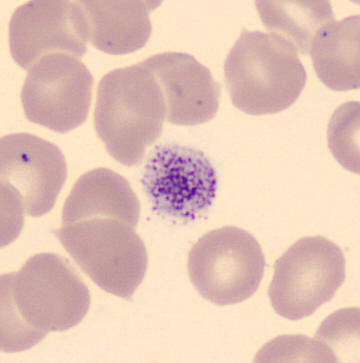Classification: platelet.
Peripheral blood film · May-Grünwald-Giemsa-stained · automated cell imaging (CellaVision DM96).